Bone marrow smear:
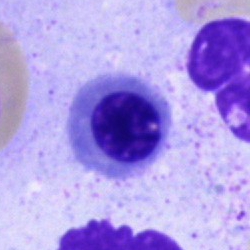
A nucleated red cell.